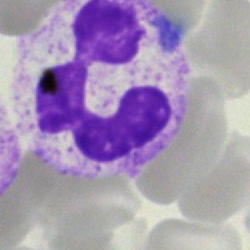Q: Which cell type is shown here?
A: A polymorphonuclear neutrophil.